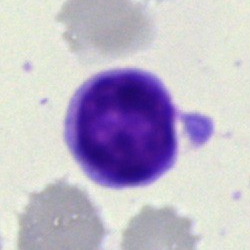 Morphology → lymphocyte.